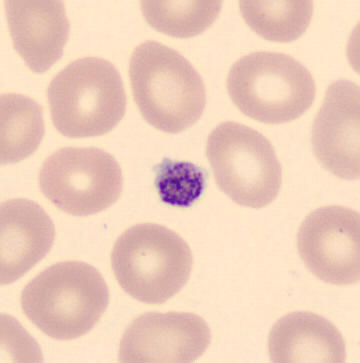
Acquisition: CellaVision DM96 digital cell image. Peripheral blood film.

Morphology — platelet (thrombocyte).